Bone marrow aspirate smear. 250 by 250 pixels.
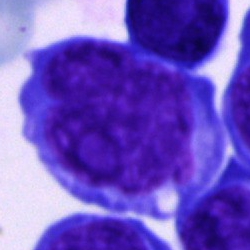
Q: Which cell type is shown here?
A: It is a blast.